Bone marrow aspirate smear:
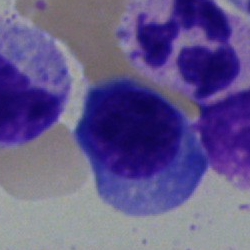

This is a nucleated red blood cell.